Bone marrow aspirate smear
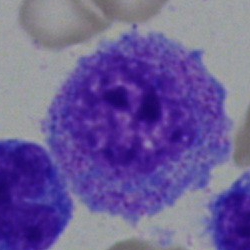Q: Identify the cell.
A: This is a myelocyte.